Peripheral blood film. Romanowsky-stained. 400×400:
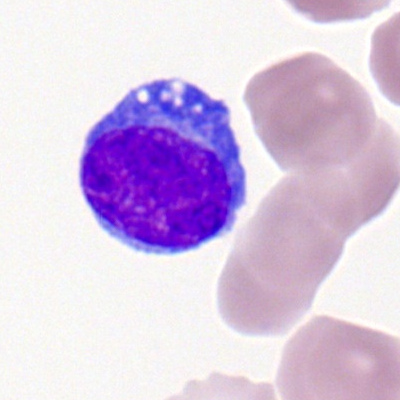

Showing a lymphocyte.